Field centered on one cell; bone marrow aspirate smear.
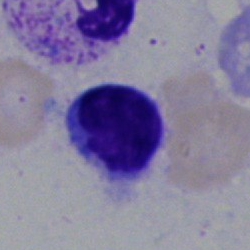
Classification = lymphocyte.